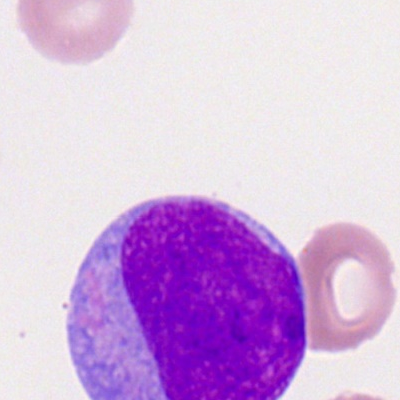
Morphology consistent with a myeloid blast.